Bone marrow smear.
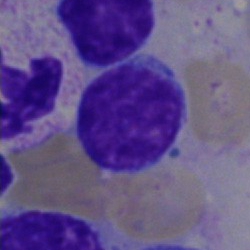

Specimen: bone marrow smear.
Classification: lymphocyte.
Lineage: lymphoid.